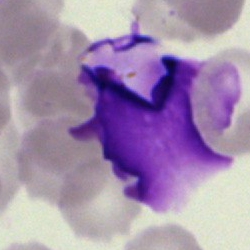
Q: What is shown here?
A: An artefact.